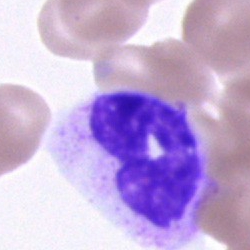Specimen: bone marrow aspirate smear.
Morphological class: polymorphonuclear neutrophil.